Bone marrow aspirate smear. 40× oil immersion. Single-cell crop: 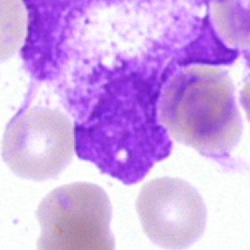

This is an artefact.